Cropped around one cell · bone marrow aspirate smear:
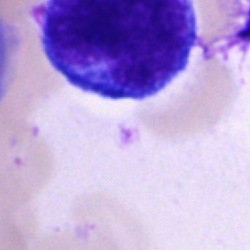
Classification: blast.